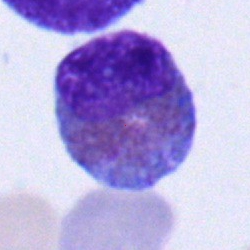 An eosinophil.